Bone marrow aspirate smear: 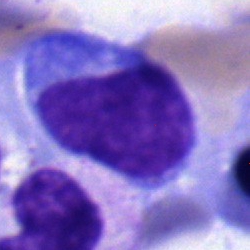
Specimen: bone marrow smear.
Cell: blast cell.